Bone marrow aspirate smear · Pappenheim-stained · single-cell crop: 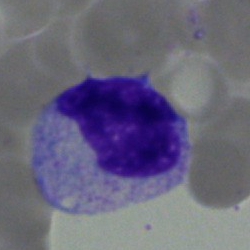 Q: Identify the cell.
A: It is a myelocyte.